Bone marrow smear
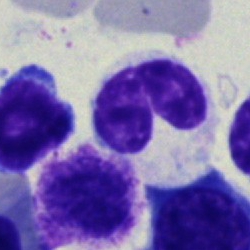

This is a stab cell.